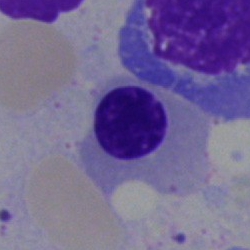Q: Identify the cell.
A: A nucleated red blood cell.